Bone marrow aspirate smear:
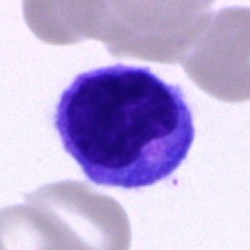 This is a monocyte.